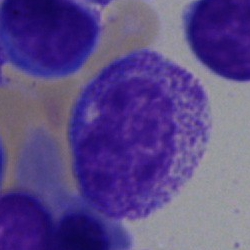Morphology — promyelocyte.